Cell of interest centered in the field · bone marrow smear:
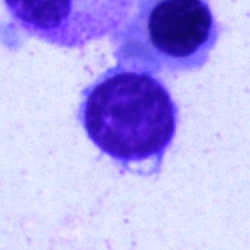 Lymphocyte.